Bone marrow smear:
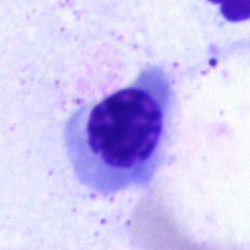A nucleated red cell.